40× oil immersion. Bone marrow aspirate smear — 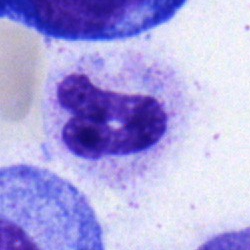
Classification: band-form neutrophil.